Bone marrow aspirate smear:
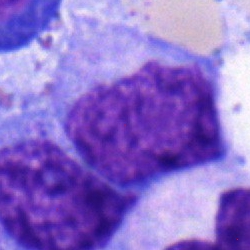

Q: What type of cell is this?
A: It is a blast.